40× objective, oil immersion; single-cell crop; bone marrow aspirate smear:
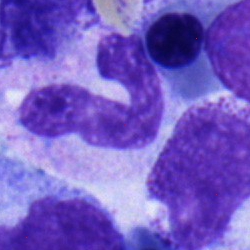 Q: Identify the cell.
A: Polymorphonuclear neutrophil.